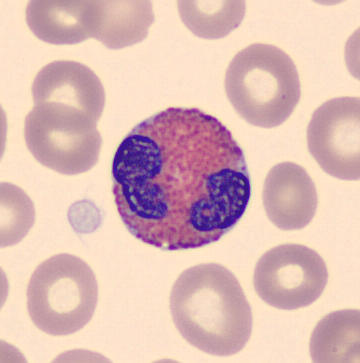 Q: Which cell type is shown here?
A: Eosinophil.